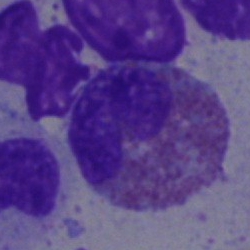

{"cell_type": "eosinophilic granulocyte", "lineage": "myeloid"}